40× objective, oil immersion; bone marrow smear — 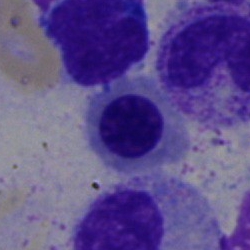 This is a nucleated red cell.